40× objective, oil immersion; bone marrow aspirate smear — 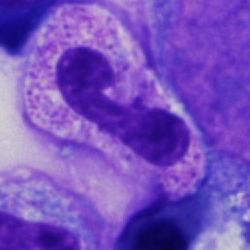 A segmented neutrophil.